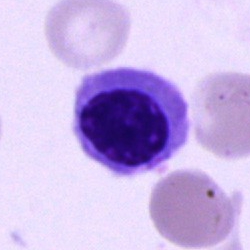Classification — normoblast.